Bone marrow smear — 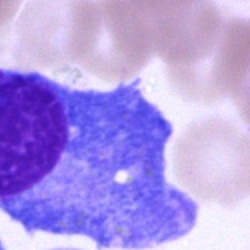
Plasmacyte.